Peripheral blood smear
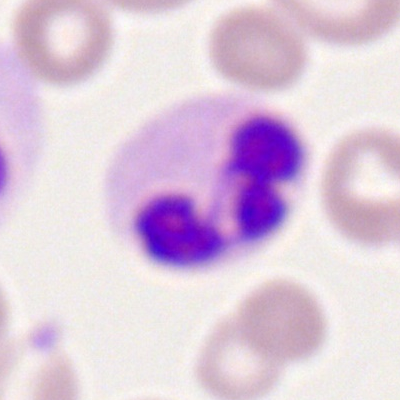
This is a segmented neutrophil.